Cell of interest centered in the field; bone marrow smear
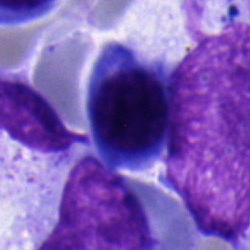 Normoblast.